Bone marrow smear · 40× oil immersion · 250×250 px
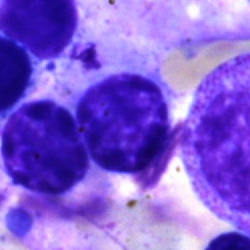
Impression — artifact.